Bone marrow smear · single-cell crop:
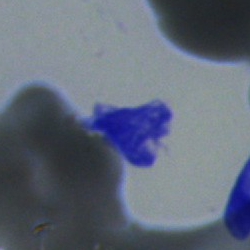 Artefact.